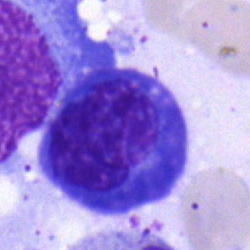 Q: What type of cell is this?
A: This is a plasmacyte.